Bone marrow aspirate smear.
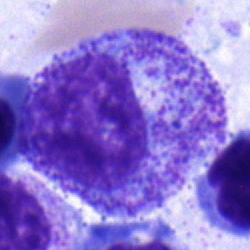

A progranulocyte.